Bone marrow smear.
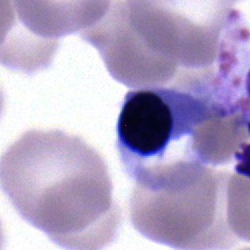

The cell type is normoblast.